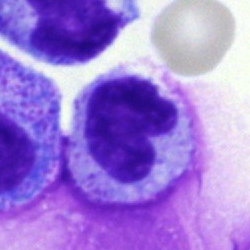
Classification: metamyelocyte.